Bone marrow smear.
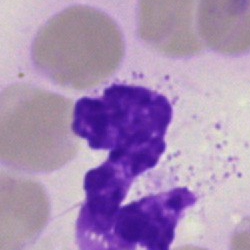Showing an artefact.